Bone marrow smear
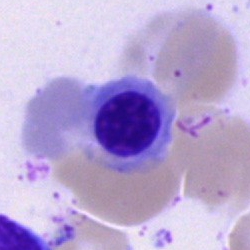

Q: What type of cell is this?
A: Erythroblast.